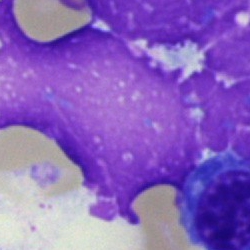Cell type: artefact.